Bone marrow aspirate smear.
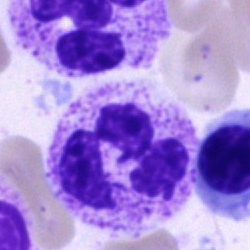
Showing a segmented neutrophil.